Bone marrow aspirate smear; image size 250×250:
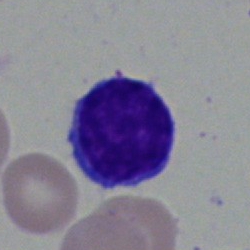 Cell type: lymphocyte.